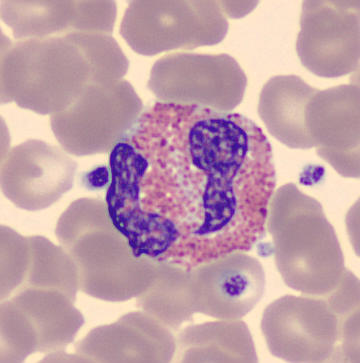
Preparation: Peripheral blood film.
Q: Which cell type is shown here?
A: This is an eosinophilic granulocyte.